Bone marrow smear:
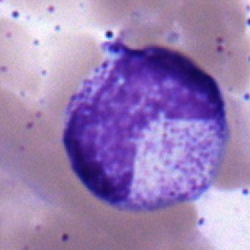

Specimen: bone marrow aspirate smear.
Cell: neutrophil (band).